Peripheral blood film. 100× oil immersion — 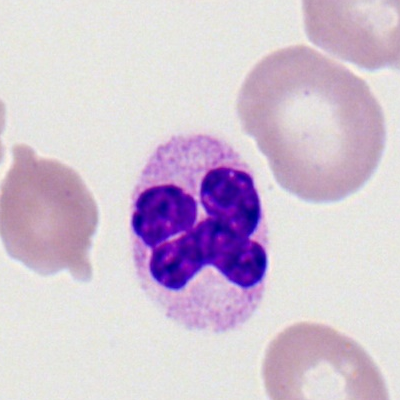

Specimen: peripheral blood smear.
Morphological class: segmented neutrophil.
Lineage: myeloid.